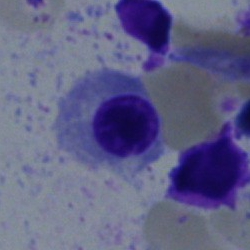
Specimen: bone marrow aspirate smear.
Morphological class: nucleated red blood cell.